Romanowsky stain; 400×400; peripheral blood smear:
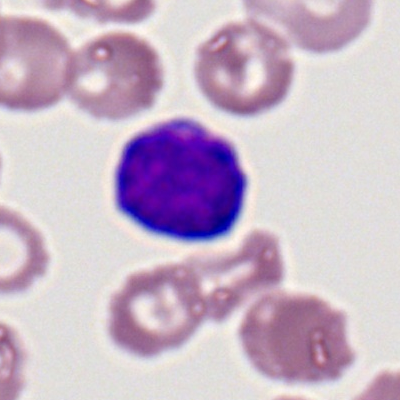 This is a lymphocyte.